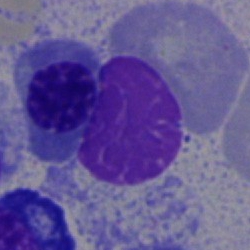 An artefact on a bone marrow smear.